Peripheral blood film — 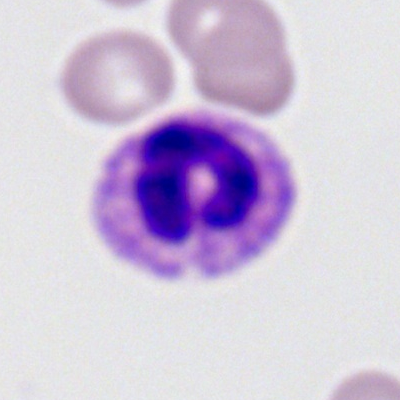Showing a band neutrophil.